40× objective, oil immersion. Pappenheim-stained. Bone marrow aspirate smear.
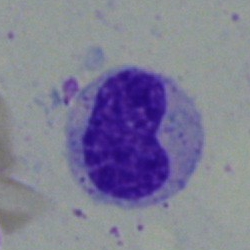 {"cell_type": "metamyelocyte"}